MGG-stained. Image size 250×250. Bone marrow aspirate smear.
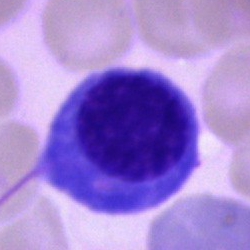 The cell type is normoblast.